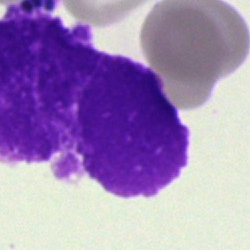

Specimen: bone marrow smear.
Morphological class: artifact.